Peripheral blood smear.
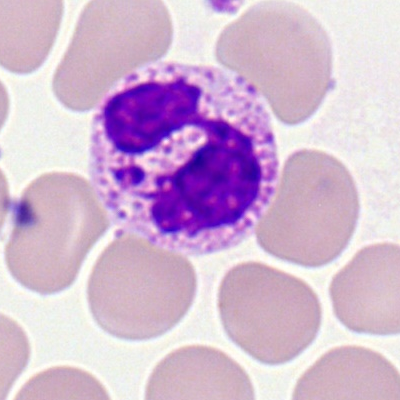 Classification = polymorphonuclear neutrophil.